Peripheral blood film.
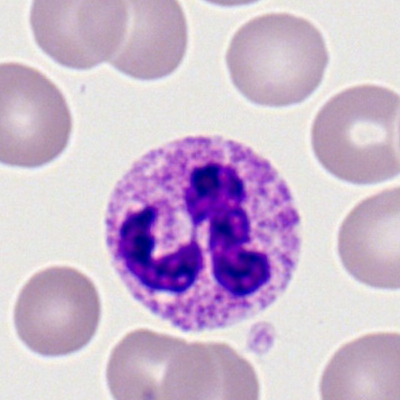Classification: segmented neutrophil.